Bone marrow aspirate smear: 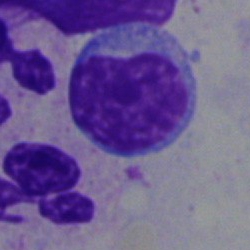 Cell at the center identified as a lymphocyte.